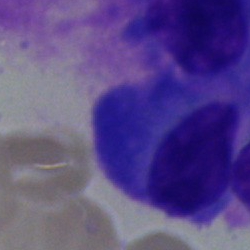 Q: What cell is this?
A: It is a plasmacyte.